Peripheral blood film · cell of interest centered in the field
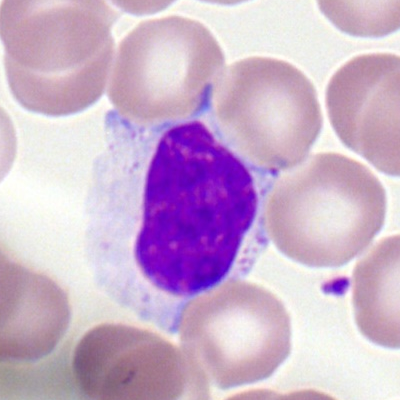 Cell: lymphocyte.